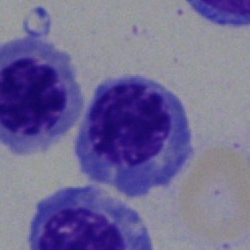

Erythroblast.